Image size 250×250; cropped around one cell; bone marrow smear: 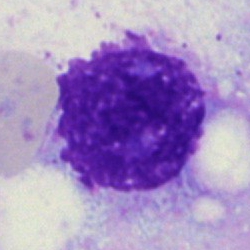
Q: What is shown here?
A: It is an artefact.